Bone marrow aspirate smear; image size 250×250:
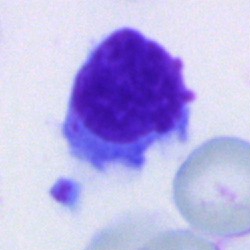

Lymphocyte.